Bone marrow aspirate smear; image size 250×250.
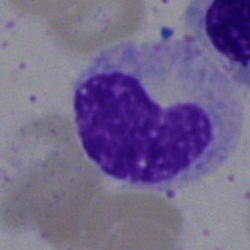 Showing a band neutrophil.